Bone marrow aspirate smear · 40× oil immersion: 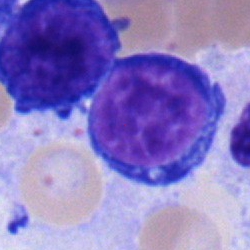Classification: pronormoblast.